Bone marrow aspirate smear; single-cell crop:
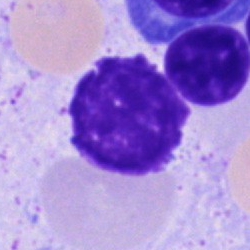 {"cell_type": "artifact"}